Bone marrow aspirate smear
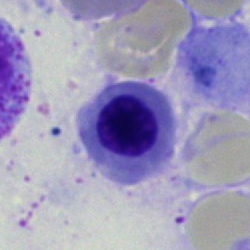

Classification: nucleated red blood cell.